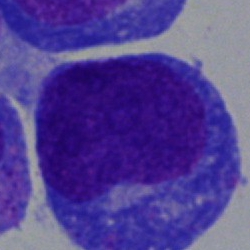Classification = blast.